Bone marrow smear:
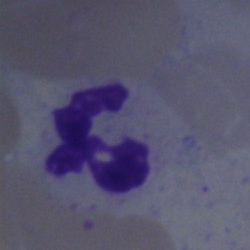
{"cell_type": "neutrophil (segmented)"}